Bone marrow smear; 250×250 px — 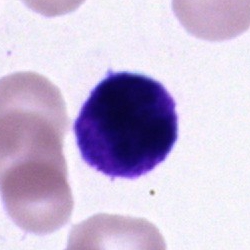

The cell type is unidentifiable cell.